Bone marrow aspirate smear
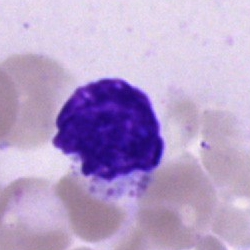
Morphology → lymphocyte.